Bone marrow aspirate smear:
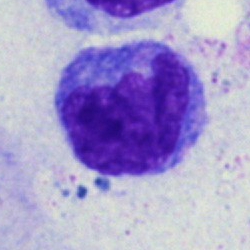Q: Which cell type is shown here?
A: This is a monocyte.